Peripheral blood film — 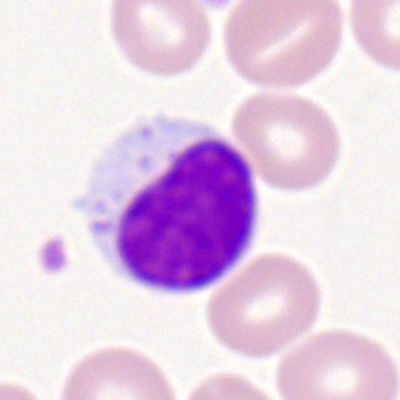

A typical lymphocyte.